Bone marrow aspirate smear:
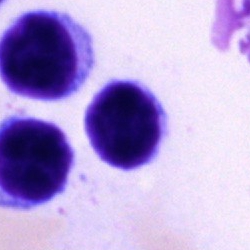Showing a lymphocyte.